Bone marrow aspirate smear; cropped around one cell
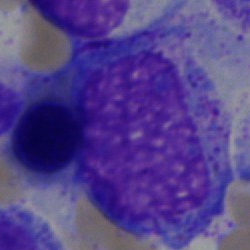{"cell_type": "myelocyte", "lineage": "myeloid"}